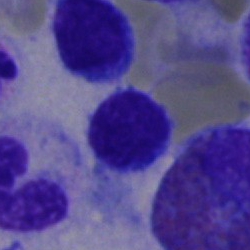Impression → lymphocyte.